Bone marrow smear. 250×250 px.
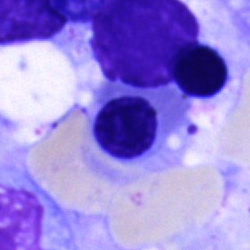
Morphological class: erythroblast.